250×250 px · bone marrow smear:
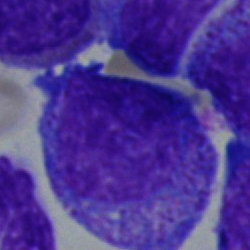 Q: Which cell type is shown here?
A: Progranulocyte.